Bone marrow aspirate smear · cropped around one cell:
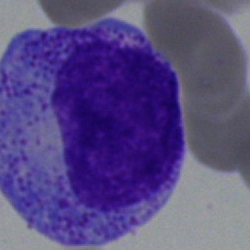
Q: What is the morphological classification of this cell?
A: It is a progranulocyte.